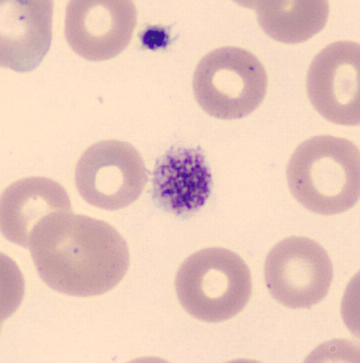

Image: Peripheral blood film. MGG stain. 360×363 px. Classification: platelet.